Cropped around one cell. Bone marrow aspirate smear:
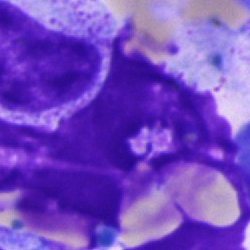 Cell at the center identified as an artefact.